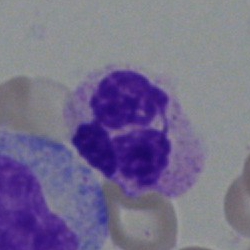 Q: What type of cell is this?
A: This is a segmented neutrophil.